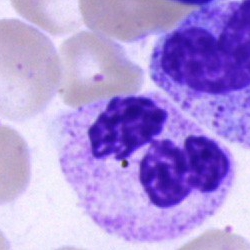 Specimen: bone marrow smear.
Morphological class: polymorphonuclear neutrophil.
Lineage: myeloid.